Bone marrow aspirate smear — 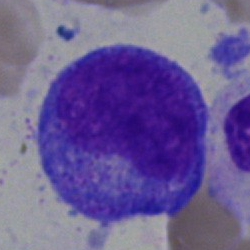
The morphological class is promyelocyte.